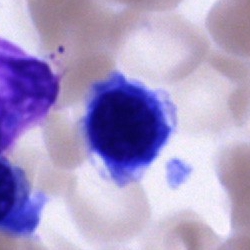 Cell type = unidentifiable cell.